Bone marrow smear.
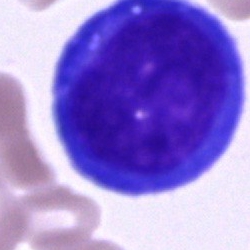 Cell type — blast cell.